Bone marrow smear — 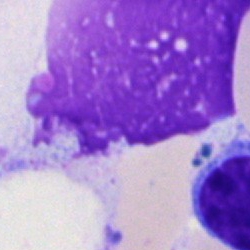Cell type = artefact.